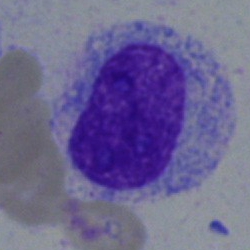 Single-cell crop from a bone marrow smear: blast.